MGG-stained · bone marrow aspirate smear: 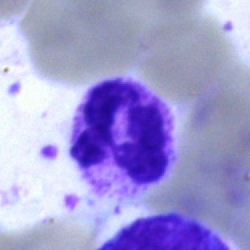

Specimen: bone marrow smear.
Cell: neutrophil (segmented).
Lineage: myeloid.